Bone marrow aspirate smear; MGG-stained: 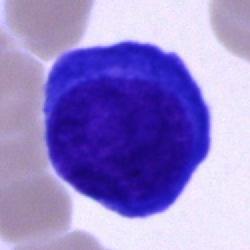

The morphological class is plasmacyte.